Bone marrow aspirate smear:
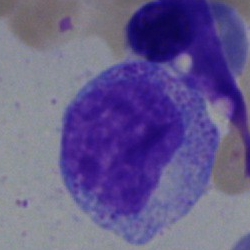 Morphology consistent with a myelocyte.